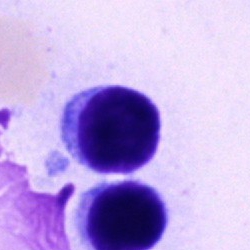Bone marrow smear showing a lymphocyte.